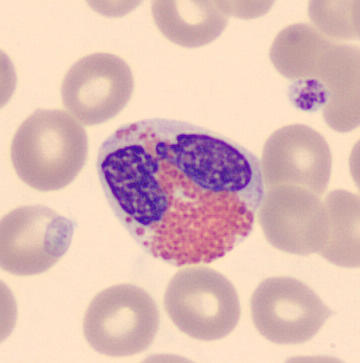

Peripheral blood smear · MGG stain.
Cell — eosinophil.